100× oil immersion, 14.14 px/µm. Peripheral blood film — 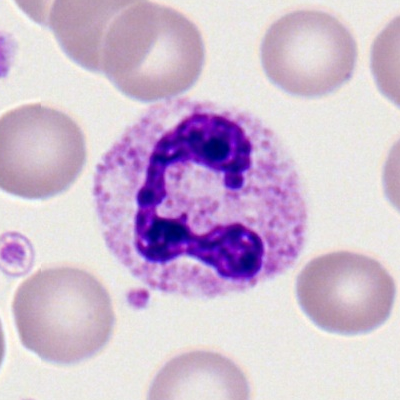 Morphology — polymorphonuclear neutrophil.